Bone marrow smear. Image size 250×250. Pappenheim-stained:
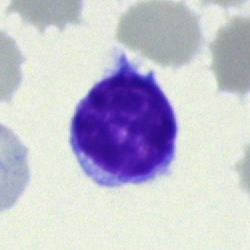Showing a lymphocyte.